MGG-stained; bone marrow aspirate smear:
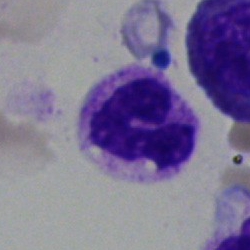 Q: What is shown here?
A: It is a neutrophil (segmented).